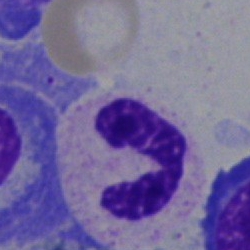

Q: What is shown here?
A: This is a segmented neutrophil.